Image size 250×250; bone marrow smear.
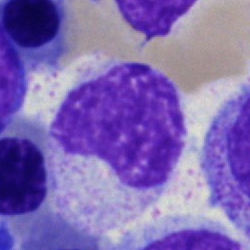

Q: Which cell type is shown here?
A: A metamyelocyte.